Cell of interest centered in the field · bone marrow smear — 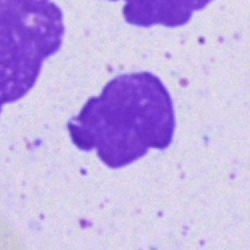 Specimen: bone marrow aspirate smear.
Cell type: artifact.